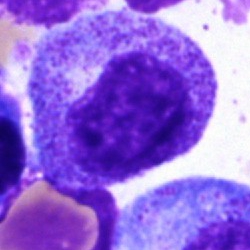

A progranulocyte.